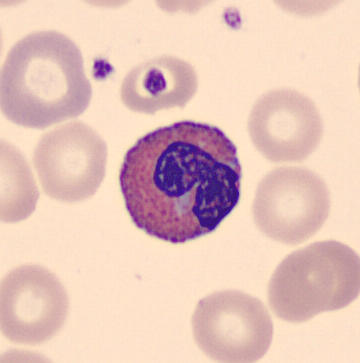Q: Identify the cell.
A: Eosinophilic granulocyte.
Peripheral blood film.